Bone marrow aspirate smear
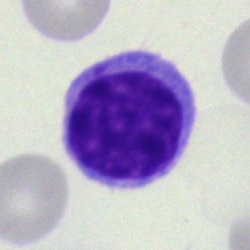

Impression → lymphocyte.